Cropped around one cell; bone marrow smear:
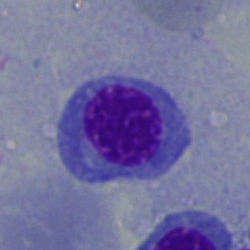
Impression → nucleated red blood cell.